Bone marrow aspirate smear. 40× oil immersion.
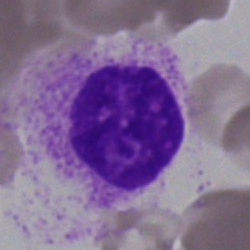 {"cell_type": "artifact"}